Pappenheim-stained; bone marrow aspirate smear:
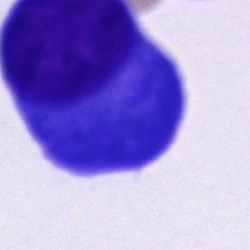
Q: What type of cell is this?
A: It is a plasmacyte.